Bone marrow aspirate smear.
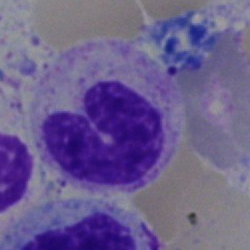

Stab cell.